Bone marrow aspirate smear · May-Grünwald-Giemsa/Pappenheim stain — 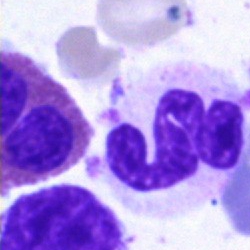
Cell type — neutrophil (segmented).